Bone marrow aspirate smear; Pappenheim-stained — 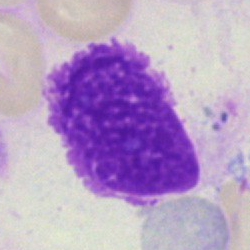
Morphology → artifact.